Bone marrow aspirate smear; 250 by 250 pixels; 40× objective, oil immersion:
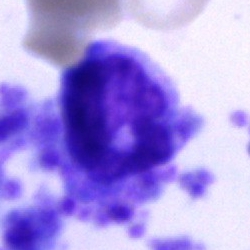

Q: What is shown here?
A: It is an artefact.